Peripheral blood smear. 100× oil immersion: 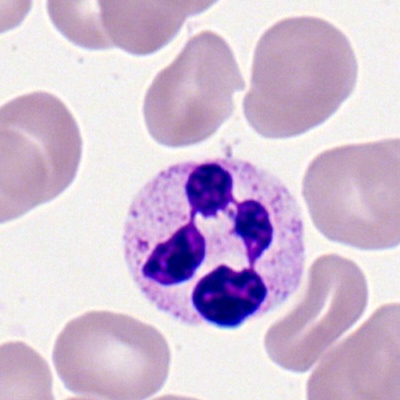This is a neutrophil (segmented).